Bone marrow smear · brightfield, 40× oil-immersion objective:
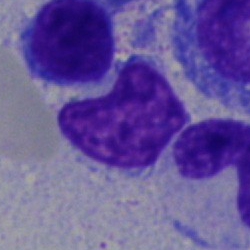
Q: What is shown here?
A: It is an unidentifiable cell.